Bone marrow aspirate smear · MGG-stained — 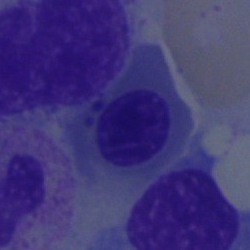
Specimen: bone marrow smear.
Morphological class: nucleated red cell.
Lineage: erythroid.